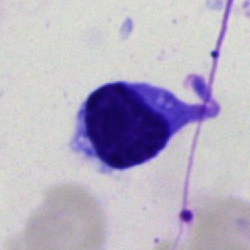Impression — lymphocyte.